Bone marrow aspirate smear:
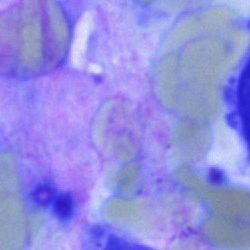
Specimen: bone marrow smear.
Morphological class: artefact.